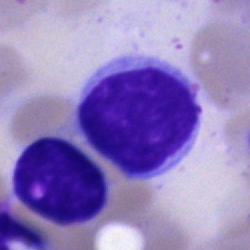{"cell_type": "lymphocyte"}